Bone marrow smear:
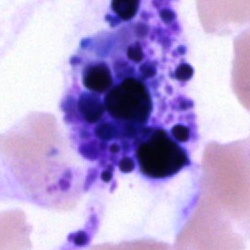
An artefact.